Bone marrow aspirate smear
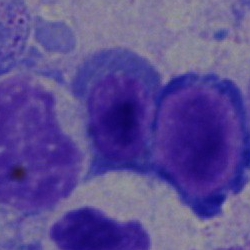
Impression → proerythroblast.